Bone marrow aspirate smear.
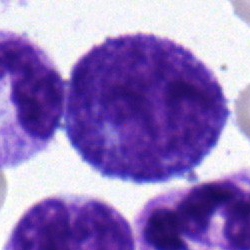 Q: What is the morphological classification of this cell?
A: This is a promyelocyte.